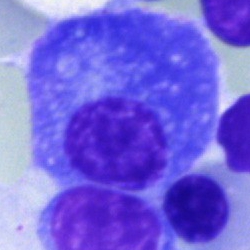Morphological class — plasma cell.